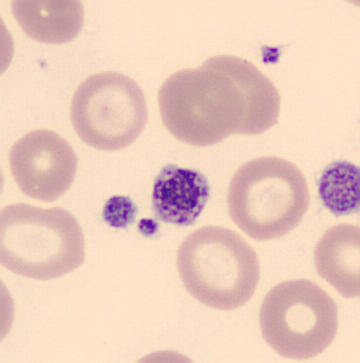 The cell type is thrombocyte. Preparation: Peripheral blood film.